Bone marrow smear — 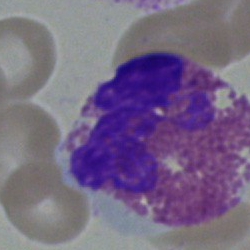

Q: What type of cell is this?
A: This is an eosinophil.